Bone marrow aspirate smear:
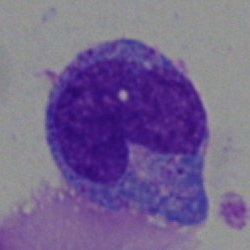Cell at the center identified as a monocyte.